Bone marrow smear — 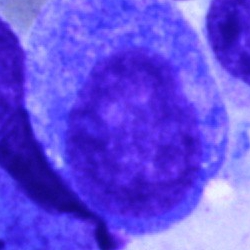 Q: What type of cell is this?
A: This is a promyelocyte.